Bone marrow aspirate smear
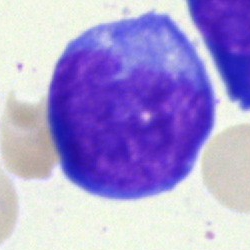

Specimen: bone marrow aspirate smear.
Morphological class: blast cell.